Bone marrow aspirate smear · 250×250 px · Pappenheim-stained — 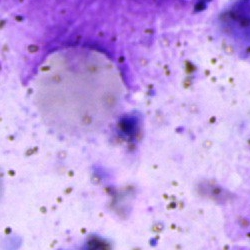

Morphological class = artefact.